Bone marrow aspirate smear.
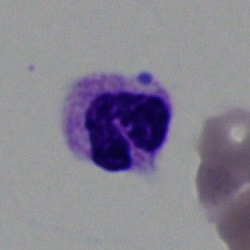 Showing a segmented neutrophil.